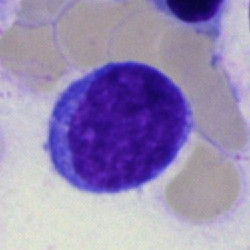
A lymphocyte.